Bone marrow smear · 250 by 250 pixels · 40× objective, oil immersion:
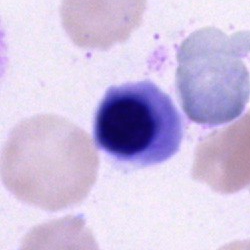

The cell type is nucleated red blood cell.